Bone marrow smear.
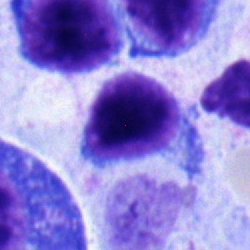

A lymphocyte.